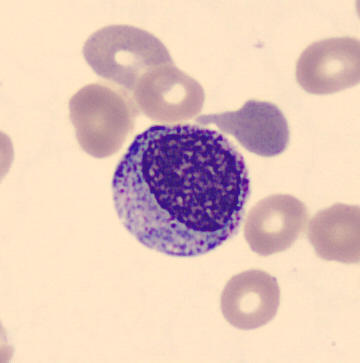

Preparation: Peripheral blood film. This is a myelocyte.